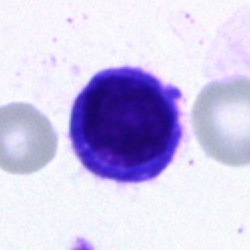

A lymphocyte on a bone marrow smear.